Bone marrow aspirate smear — 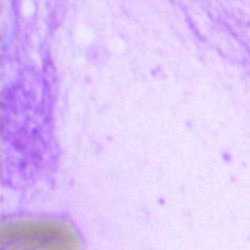 Classification = artifact.